Bone marrow smear · 250×250
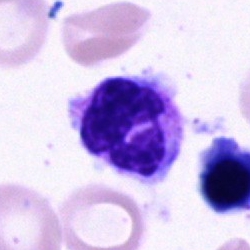{"cell_type": "neutrophil (segmented)", "lineage": "myeloid"}